Brightfield microscopy, 40× oil immersion · bone marrow smear:
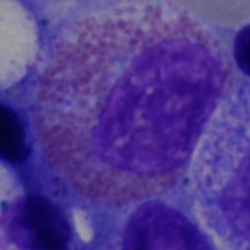Impression → eosinophil.